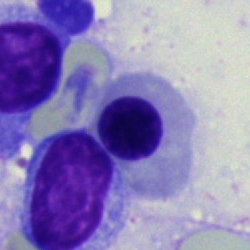{"cell_type": "nucleated red cell"}